250×250. May-Grünwald-Giemsa/Pappenheim stain. Bone marrow aspirate smear:
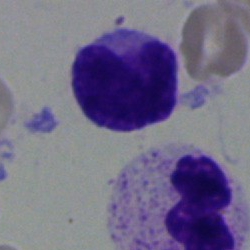Cell at the center identified as a lymphocyte.